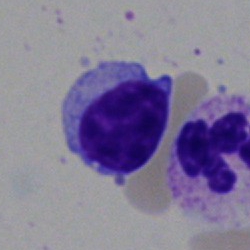Classification: lymphocyte.